Peripheral blood film:
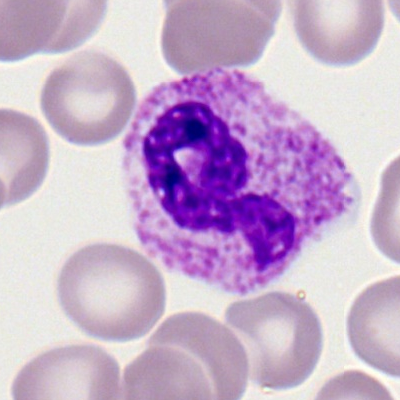
Segmented neutrophil.